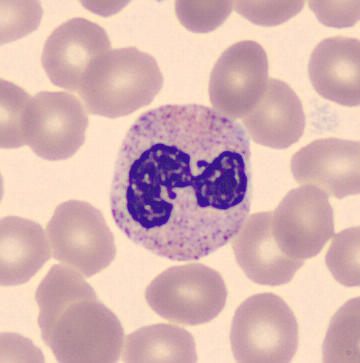Showing a neutrophil (segmented).